250×250. Brightfield microscopy, 40× oil immersion. Bone marrow smear
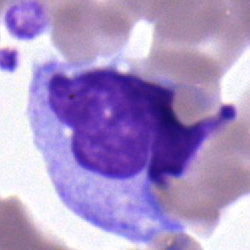

Cell at the center identified as a monocyte.